Bone marrow aspirate smear. Field centered on one cell. 40× oil immersion: 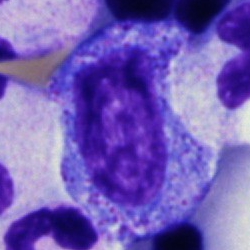

The cell shown is a progranulocyte.